Bone marrow aspirate smear
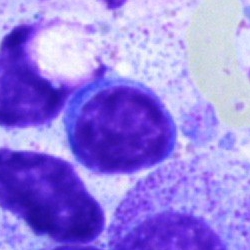Q: What type of cell is this?
A: Lymphocyte.